400×400 px · peripheral blood smear — 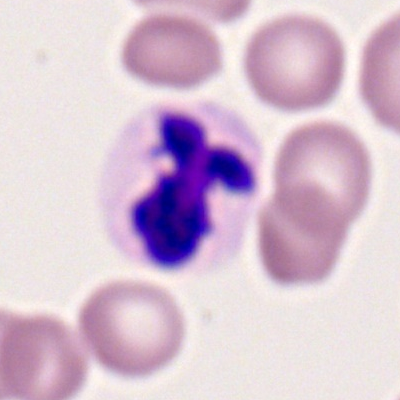 Q: What type of cell is this?
A: Segmented neutrophil.